Bone marrow smear: 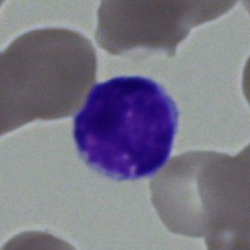
Showing a lymphocyte.